250 by 250 pixels. Bone marrow aspirate smear. 40× objective, oil immersion:
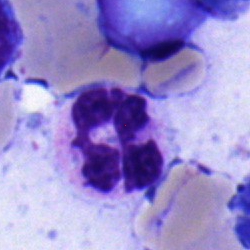The cell is neutrophil (segmented).